Bone marrow smear. Cropped around one cell: 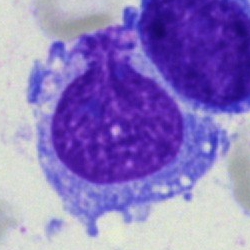Q: What cell is this?
A: This is a plasma cell.